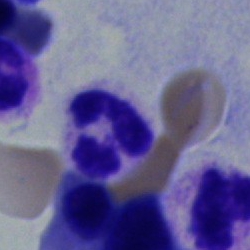 Showing a segmented neutrophil.